Bone marrow smear
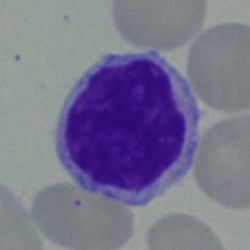

Classification — lymphocyte.